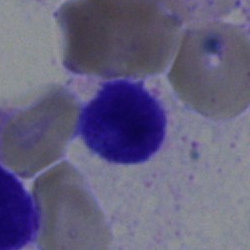{"cell_type": "lymphocyte", "lineage": "lymphoid"}